Bone marrow smear
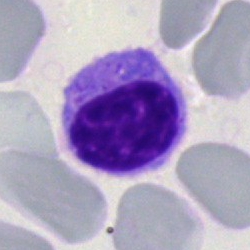

Morphological class — myelocyte.